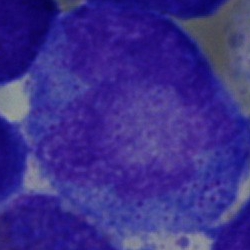
This is a progranulocyte.